Bone marrow aspirate smear.
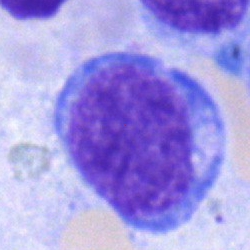Specimen: bone marrow smear.
Cell type: blast.